Bone marrow smear — 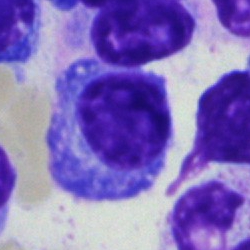Morphology — plasmacyte.